Bone marrow aspirate smear: 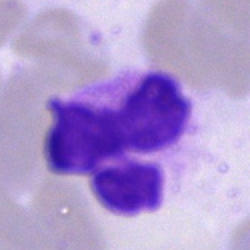 {"cell_type": "polymorphonuclear neutrophil", "lineage": "myeloid"}